Bone marrow aspirate smear: 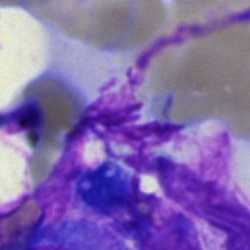 Q: What is shown here?
A: Artifact.